Bone marrow aspirate smear; MGG-stained; 40× objective, oil immersion: 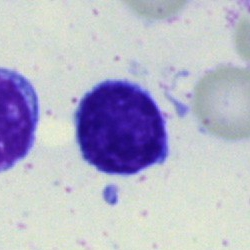

Cell type: lymphocyte.